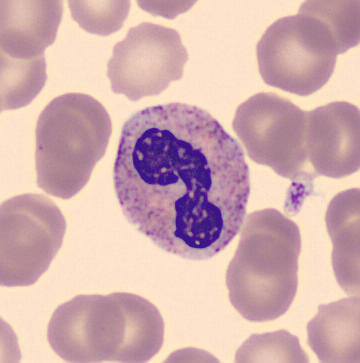
Morphology — band-form neutrophil.
May Grünwald-Giemsa stain; automated cell imaging (CellaVision DM96); peripheral blood film.